Bone marrow smear; 40× objective, oil immersion; MGG-stained: 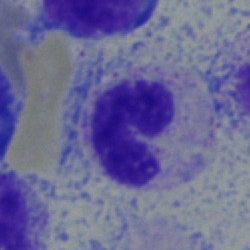

Cell type = band-form neutrophil.